Bone marrow aspirate smear · brightfield microscopy, 40× oil immersion
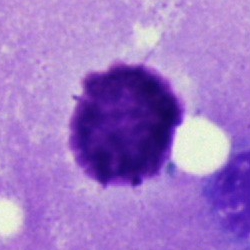 {"cell_type": "artefact"}